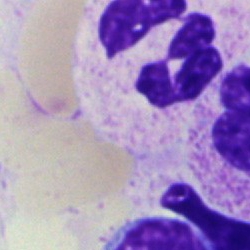
Specimen: bone marrow aspirate smear.
Cell type: segmented neutrophil.
Lineage: myeloid.